Bone marrow aspirate smear
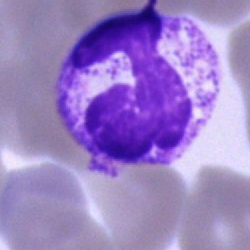

The cell type is neutrophil (segmented).